Peripheral blood smear — 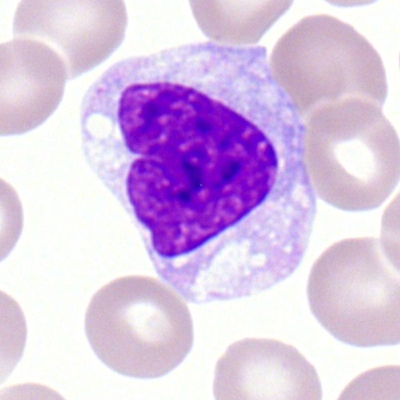
Q: What cell is this?
A: It is a monocyte.